Bone marrow smear. 250×250: 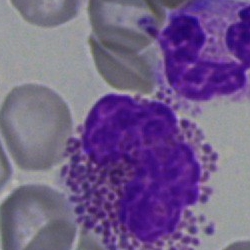 The cell shown is an eosinophilic granulocyte.